Bone marrow smear:
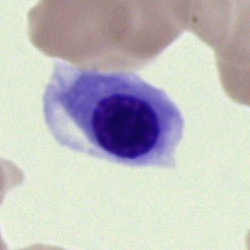Cell — normoblast.